400×400 px · peripheral blood smear · cropped around one cell
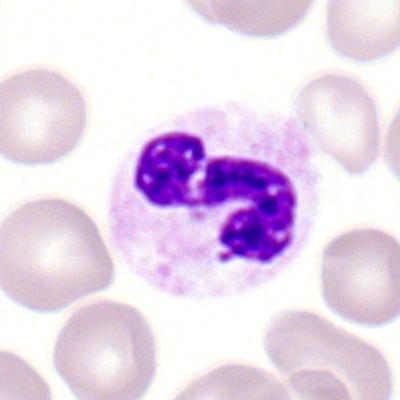The cell shown is a polymorphonuclear neutrophil.